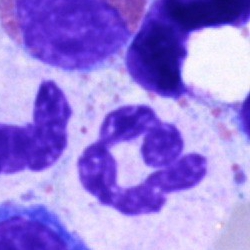

Specimen: bone marrow smear.
Classification: polymorphonuclear neutrophil.